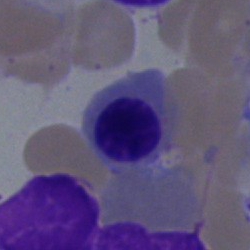Single-cell crop from a bone marrow smear: nucleated red blood cell.